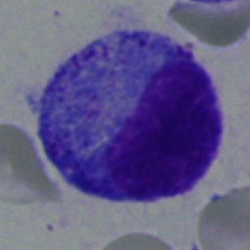

Cell — progranulocyte.